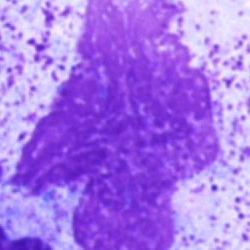Morphology consistent with an artifact.